Bone marrow smear · image size 250×250.
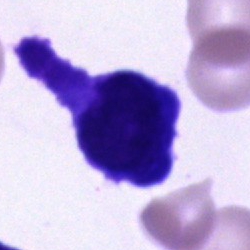

Unidentifiable cell.